Bone marrow aspirate smear:
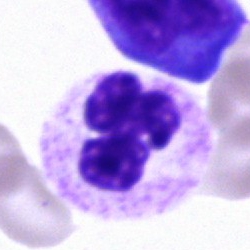

Morphological class = neutrophil (segmented).